Bone marrow aspirate smear: 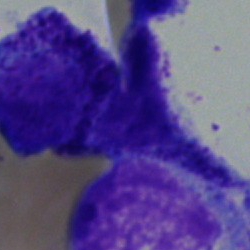Cell type: progranulocyte.